Peripheral blood smear: 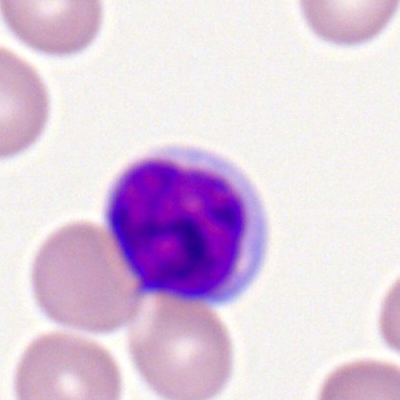
Lymphocyte.